Cell of interest centered in the field. Bone marrow smear.
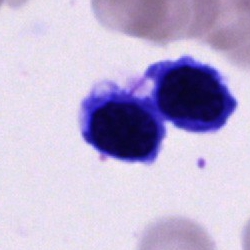Morphology consistent with an unidentifiable cell.